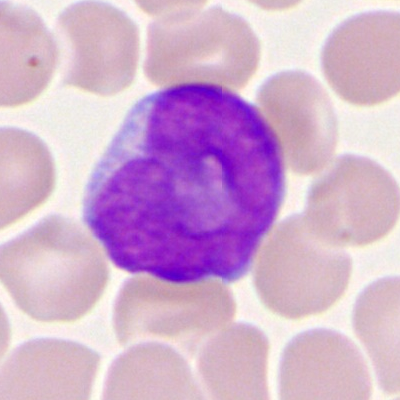Specimen: peripheral blood film.
Morphological class: myeloblast.
Lineage: myeloid.